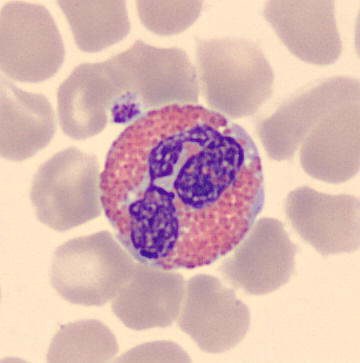 Q: What cell is this?
A: Eosinophilic granulocyte.

May Grünwald-Giemsa stain · peripheral blood film.